360×363; MGG-stained; peripheral blood smear.
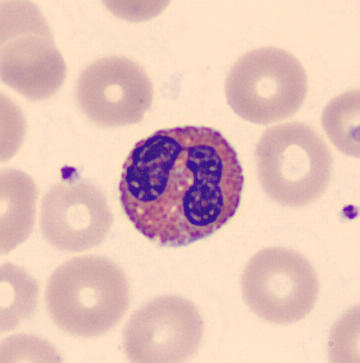 Identified as an eosinophil.